250 by 250 pixels · single-cell crop · bone marrow aspirate smear — 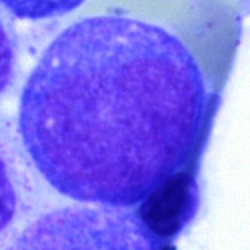
Classification = promyelocyte.